Bone marrow smear · brightfield microscopy, 40× oil immersion: 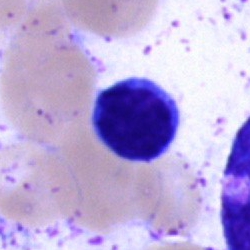
A lymphocyte.